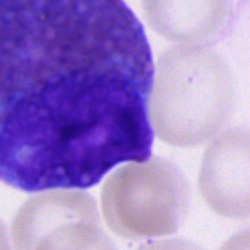Specimen: bone marrow aspirate smear.
Morphological class: eosinophil.